Bone marrow smear. Brightfield, 40× oil-immersion objective.
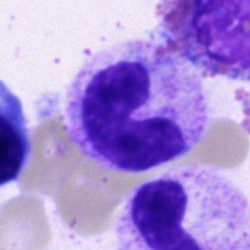

Showing a band-form neutrophil.